MGG-stained · bone marrow smear
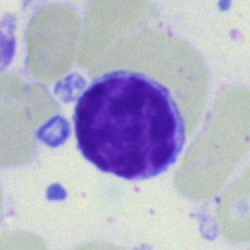
The cell is lymphocyte.